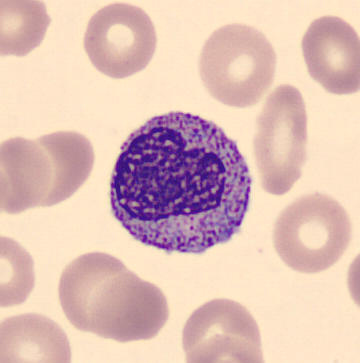
{"cell_type": "myelocyte"}